250 by 250 pixels; bone marrow aspirate smear
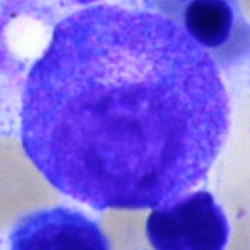
A promyelocyte.